250×250. Bone marrow aspirate smear: 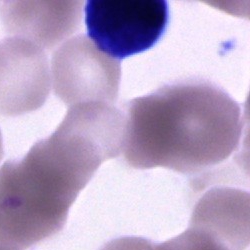Q: What is shown here?
A: It is an unidentifiable cell.